Bone marrow smear:
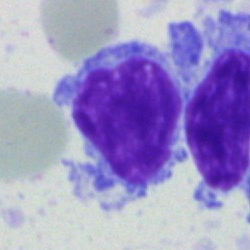The cell shown is a lymphocyte.